Bone marrow smear — 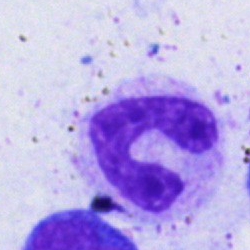
Q: What is shown here?
A: This is a band neutrophil.